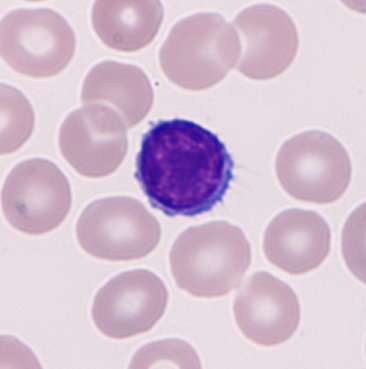

Cell: lymphocyte.